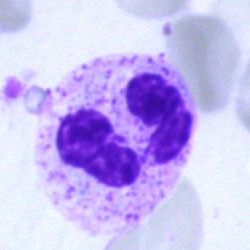The cell type is segmented neutrophil.